Bone marrow smear.
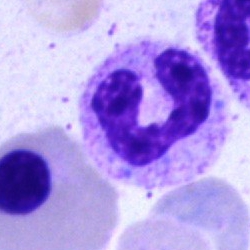Neutrophil (band).